Bone marrow aspirate smear — 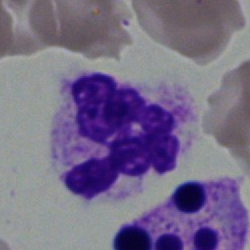 Q: What is shown here?
A: A neutrophil (segmented).